Peripheral blood film.
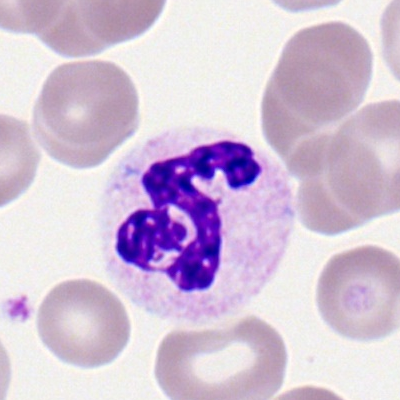 Morphology → neutrophil (segmented).